Bone marrow smear · 250×250 — 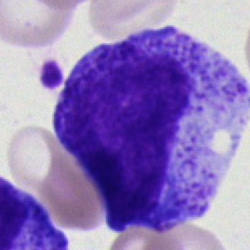 Cell = promyelocyte.